Bone marrow aspirate smear · 40× objective, oil immersion · single-cell crop
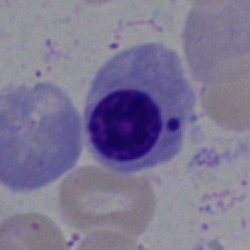
Morphology — erythroblast.